250 by 250 pixels. Bone marrow smear — 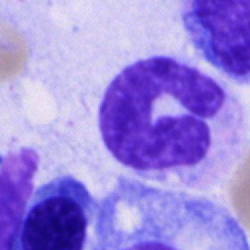Morphology — band neutrophil.